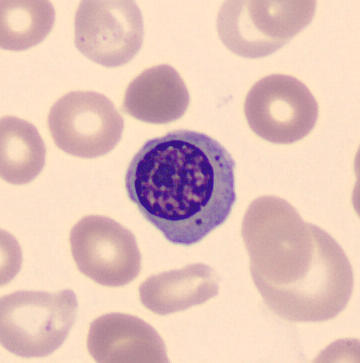Cell of interest centered in the field. Peripheral blood smear.

Cell type = erythroblast.